Bone marrow smear — 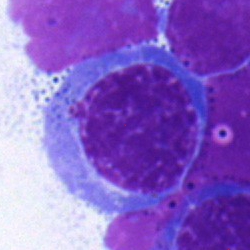The cell is nucleated red blood cell.